Bone marrow smear. MGG-stained. Brightfield microscopy, 40× oil immersion:
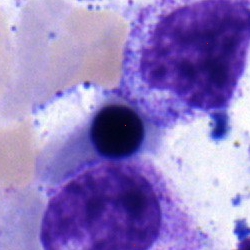 Erythroblast.